Bone marrow smear — 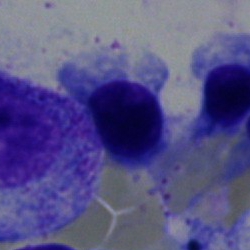

A nucleated red blood cell.